Bone marrow aspirate smear.
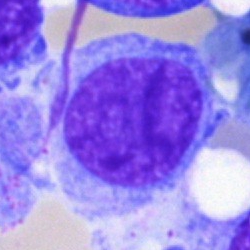
Morphological class = blast cell.